MGG-stained; field centered on one cell; bone marrow aspirate smear
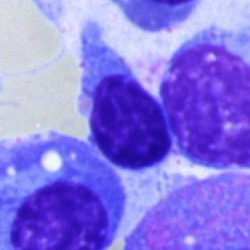

Morphology consistent with a lymphocyte.